Cell of interest centered in the field · peripheral blood smear.
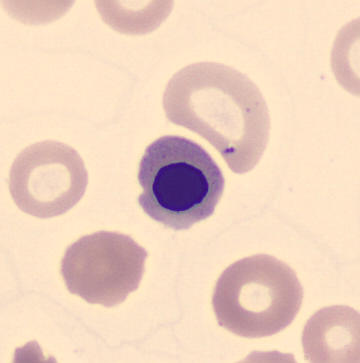

Cell — nucleated red cell.